Bone marrow smear
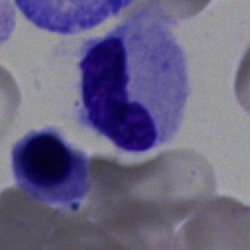
{"cell_type": "band neutrophil"}